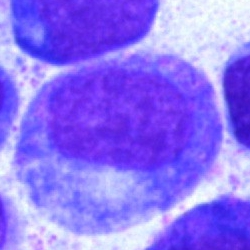 The cell shown is a progranulocyte.